Bone marrow smear: 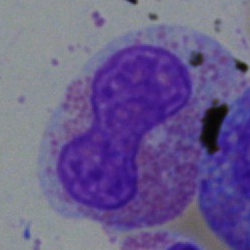
{"cell_type": "eosinophil"}